250×250 · bone marrow smear.
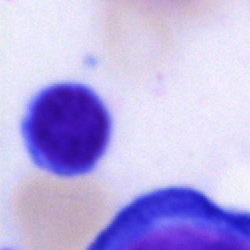
Morphological class = lymphocyte.